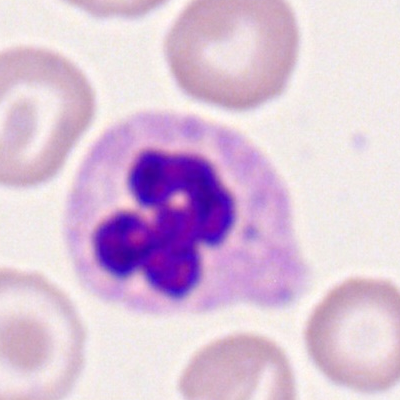Cell = segmented neutrophil.